Bone marrow smear:
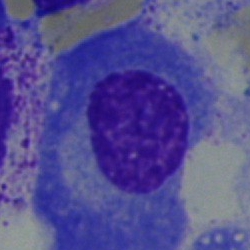
A plasma cell.